Bone marrow smear: 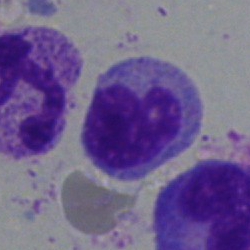

The cell shown is a monocyte.